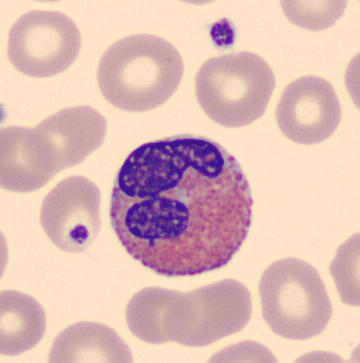

Image: May Grünwald-Giemsa stain; peripheral blood smear.

Q: What is the morphological classification of this cell?
A: Eosinophilic granulocyte.